Bone marrow smear · Pappenheim-stained: 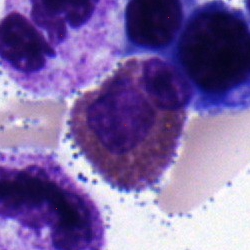Q: Identify the cell.
A: An eosinophilic granulocyte.